Bone marrow aspirate smear; brightfield microscopy, 40× oil immersion; 250 by 250 pixels.
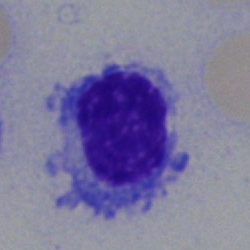

Showing a plasmacyte.